Bone marrow smear — 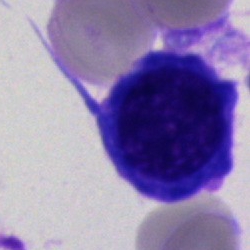 {"cell_type": "nucleated red cell", "lineage": "erythroid"}